40× oil immersion · bone marrow smear
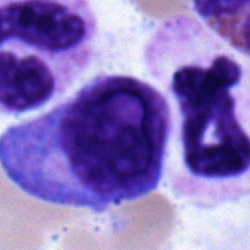Q: Which cell type is shown here?
A: It is a plasma cell.